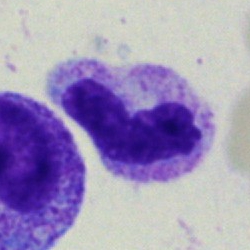

A stab cell.